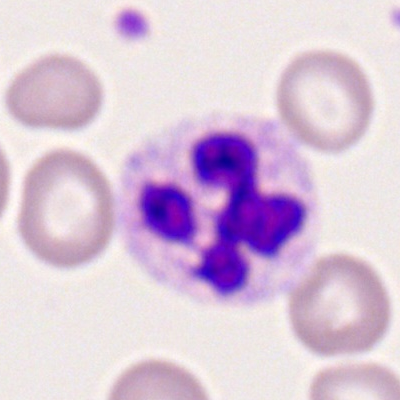 Q: What is shown here?
A: A neutrophil (segmented).